Bone marrow smear; 40× objective, oil immersion
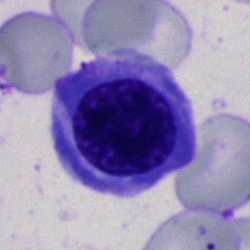

Classification: erythroblast.